Bone marrow aspirate smear — 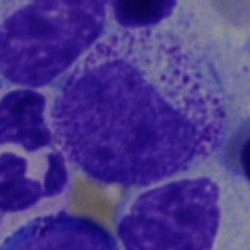
Morphology consistent with a myelocyte.